Peripheral blood film.
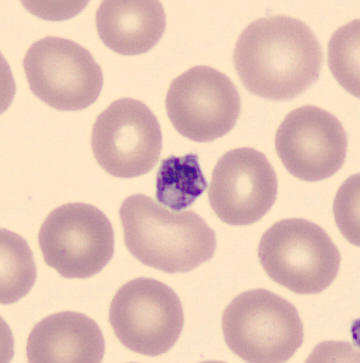Identified as a thrombocyte.